250×250 px; bone marrow smear; 40× objective, oil immersion:
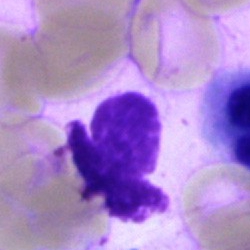Q: What is shown here?
A: An artifact.